Bone marrow smear. May-Grünwald-Giemsa/Pappenheim stain: 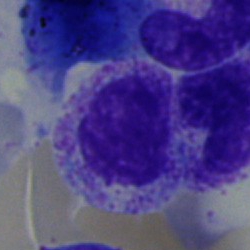 Q: What cell is this?
A: Myelocyte.